Bone marrow aspirate smear: 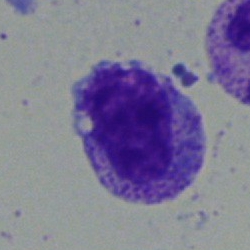
Q: What is shown here?
A: A myelocyte.